400×400; peripheral blood smear:
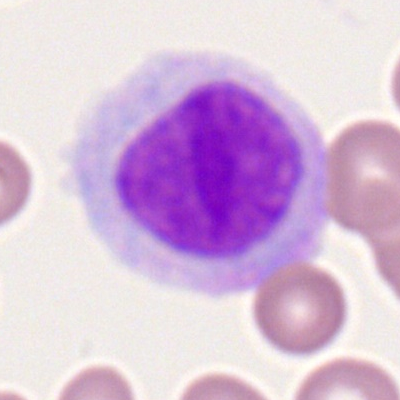Classification = myeloid blast.